Peripheral blood film.
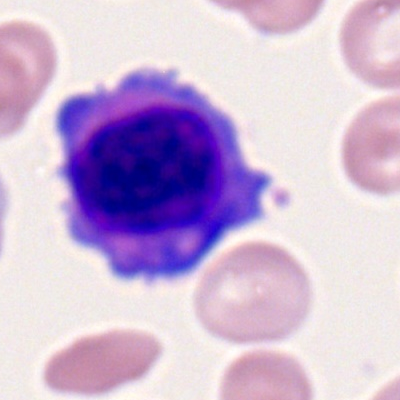
Showing a myeloid blast.